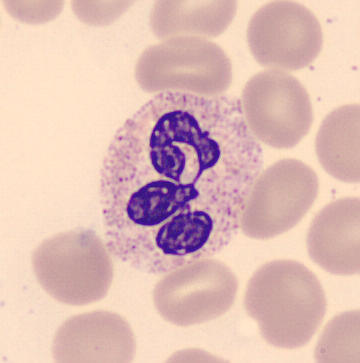
Q: What is this?
A: Neutrophil (segmented).

Peripheral blood film.